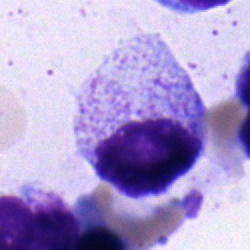
Cell = myelocyte.